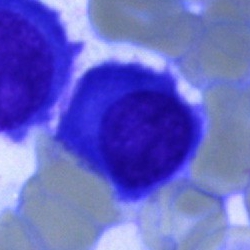

Bone marrow aspirate smear, cell at the center — plasmacyte.